Brightfield, 40× oil-immersion objective; bone marrow aspirate smear.
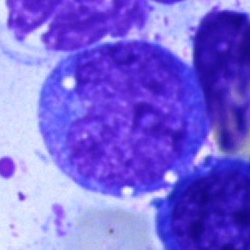
Morphology → promyelocyte.